Peripheral blood smear — 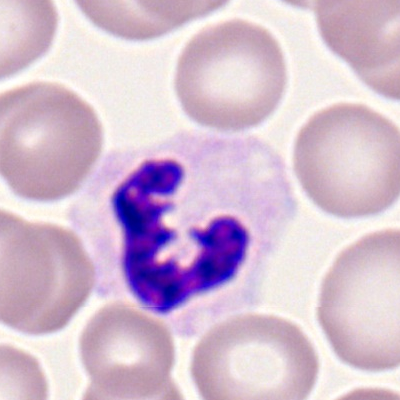Morphology consistent with a neutrophil (segmented).